Bone marrow aspirate smear
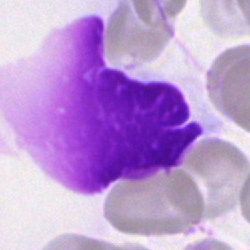

{"cell_type": "artefact"}